Bone marrow smear: 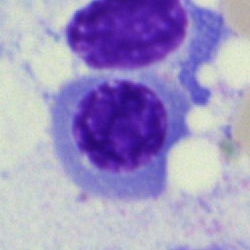Specimen: bone marrow aspirate smear.
Cell type: nucleated red blood cell.